Bone marrow smear:
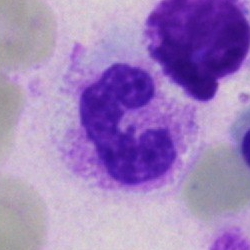Morphology consistent with a band neutrophil.